Bone marrow smear.
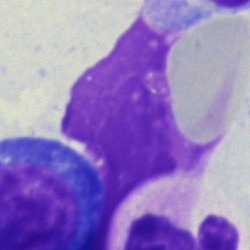

Artefact.